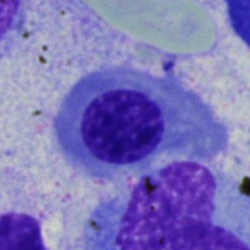

Morphological class: nucleated red blood cell.